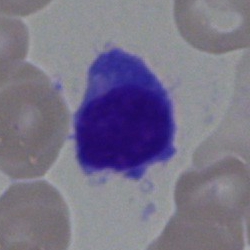

Cell type — plasma cell.